250×250; 40× objective, oil immersion; bone marrow aspirate smear: 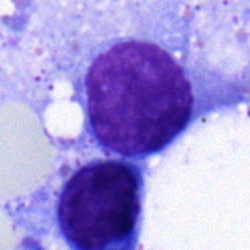
Morphology → lymphocyte.